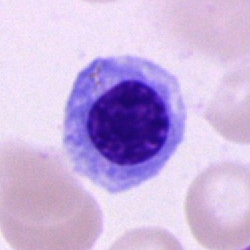{"cell_type": "nucleated red blood cell"}